Bone marrow aspirate smear
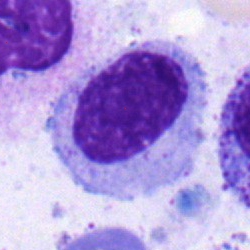Q: What is the morphological classification of this cell?
A: A myelocyte.